Bone marrow aspirate smear.
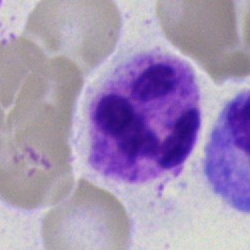Polymorphonuclear neutrophil.